Brightfield, 40× oil-immersion objective. Pappenheim-stained. Bone marrow smear: 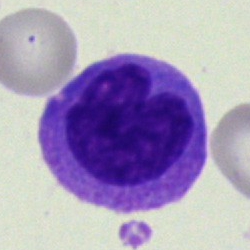
Cell at the center identified as a monocyte.